Bone marrow smear; Pappenheim-stained.
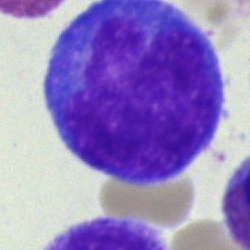
Specimen: bone marrow smear.
Morphological class: monocyte.
Lineage: myeloid.